Bone marrow aspirate smear — 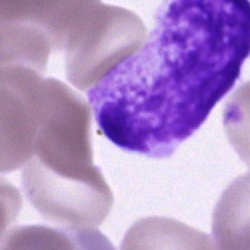Impression → unidentifiable cell.